Bone marrow smear. Cell of interest centered in the field
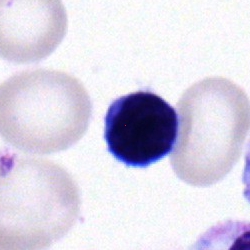
Lymphocyte.